Bone marrow smear · single-cell crop: 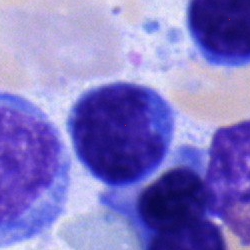
Cell: lymphocyte.